250×250 · bone marrow smear:
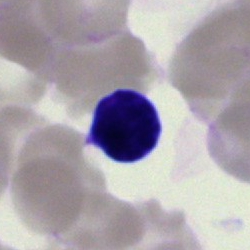 {"cell_type": "lymphocyte", "lineage": "lymphoid"}